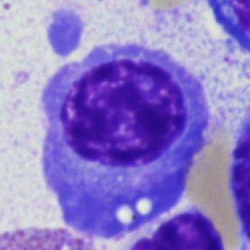This is a plasmacyte.